Bone marrow smear.
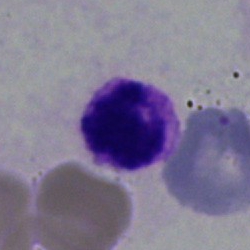

Impression — basophil.